Bone marrow smear: 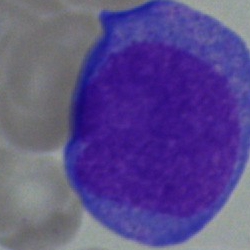 Morphology consistent with a blast cell.